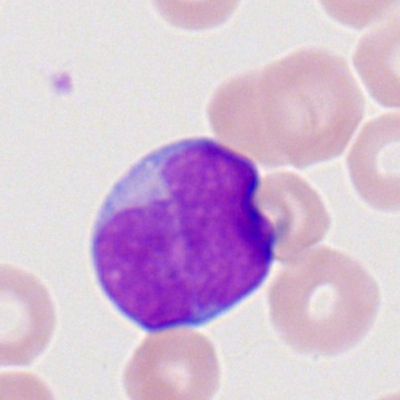Specimen: peripheral blood smear.
Morphological class: myeloblast.